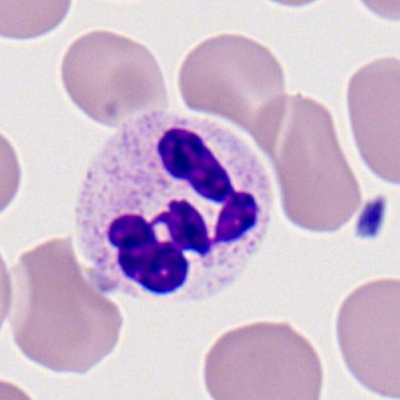Morphology consistent with a segmented neutrophil.